M8 digital microscope (Precipoint), 100× oil immersion; Romanowsky-stained; peripheral blood smear.
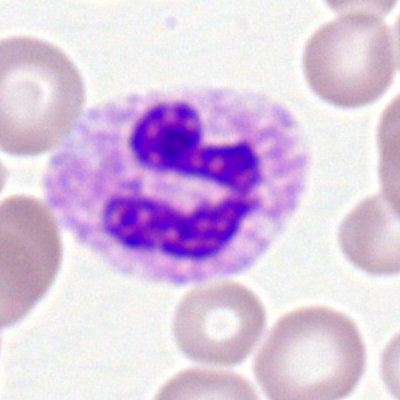 This is a polymorphonuclear neutrophil.